40× objective, oil immersion. MGG-stained. Bone marrow smear — 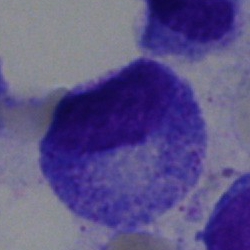A promyelocyte.